Bone marrow aspirate smear
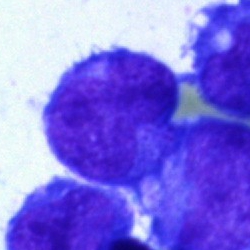 The cell shown is a blast.